Bone marrow smear.
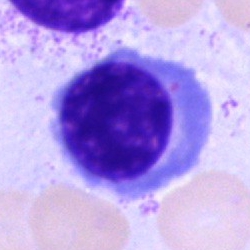

A nucleated red blood cell.